250×250 px. Bone marrow aspirate smear.
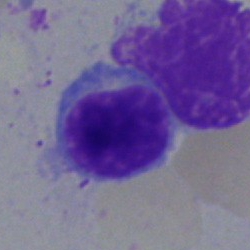

Cell type: lymphocyte.